Peripheral blood film · Romanowsky-type stain — 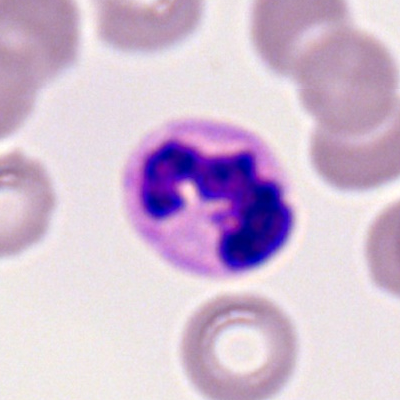 Morphological class = polymorphonuclear neutrophil.